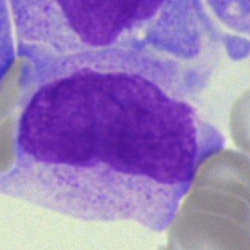

Blast.